40× objective, oil immersion. 250 by 250 pixels. Bone marrow aspirate smear — 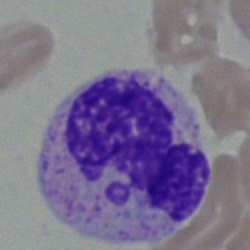Cell type: neutrophil (segmented).